Bone marrow smear — 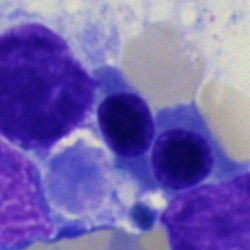

Specimen: bone marrow smear.
Classification: nucleated red cell.
Lineage: erythroid.